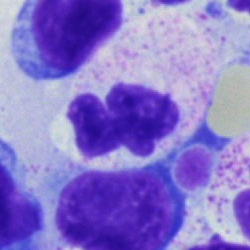 Single-cell crop from a bone marrow smear: polymorphonuclear neutrophil.